250×250; bone marrow smear
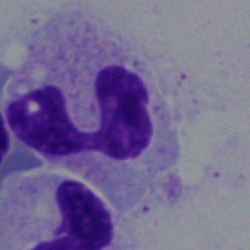 Q: Which cell type is shown here?
A: This is a segmented neutrophil.